250 by 250 pixels · bone marrow smear
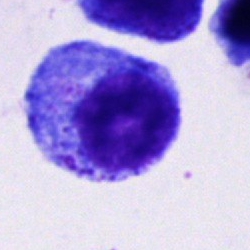Q: What is shown here?
A: It is a progranulocyte.